Bone marrow aspirate smear.
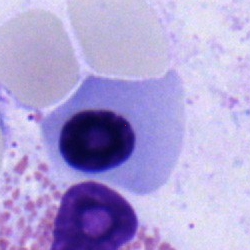

Classification — erythroblast.